Bone marrow smear · 250×250 · brightfield, 40× oil-immersion objective.
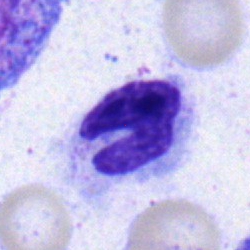
{"cell_type": "stab cell", "lineage": "myeloid"}